Cell of interest centered in the field · bone marrow smear
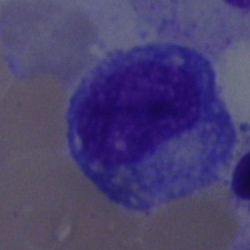 Impression — promyelocyte.